40× oil immersion; bone marrow aspirate smear; cell of interest centered in the field
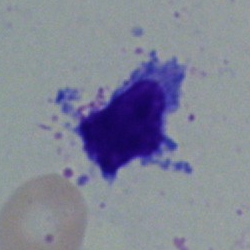

Q: Which cell type is shown here?
A: Lymphocyte.